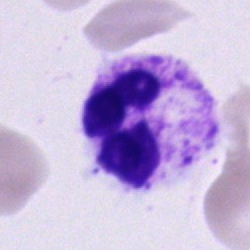
Q: What is shown here?
A: It is a polymorphonuclear neutrophil.